Bone marrow aspirate smear — 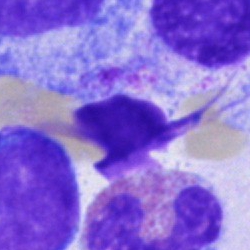 Morphology consistent with an unidentifiable cell.